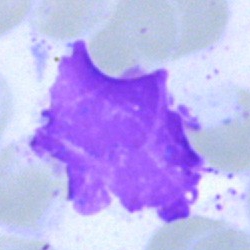Classification: artifact.